Bone marrow smear — 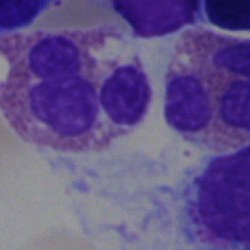
Classification = eosinophilic granulocyte.